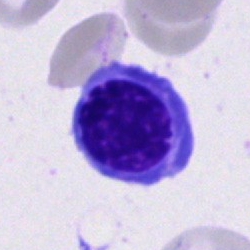Q: What is shown here?
A: This is an erythroblast.